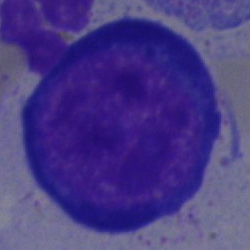

The cell shown is a proerythroblast.